Cropped around one cell; bone marrow smear
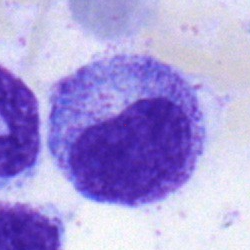Morphological class — myelocyte.